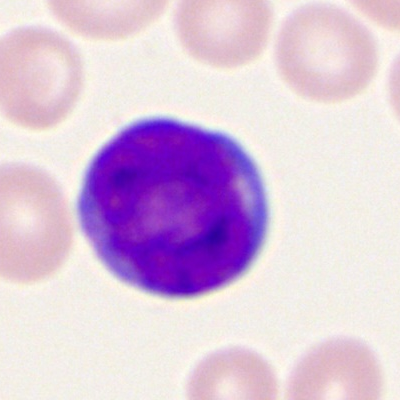
Cell type: myeloblast.